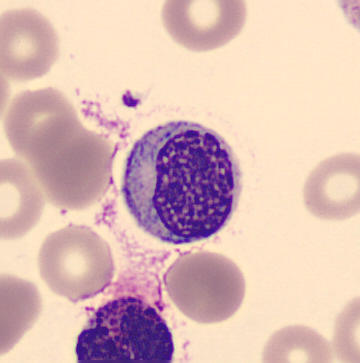

This is a myelocyte.